Bone marrow aspirate smear — 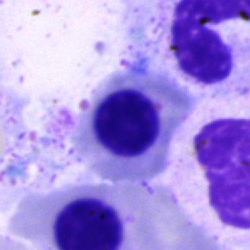

Showing a blast cell.